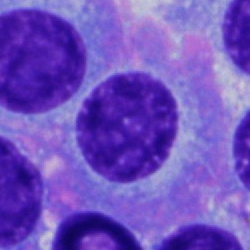

Specimen: bone marrow aspirate smear.
Cell: plasma cell.